Bone marrow smear.
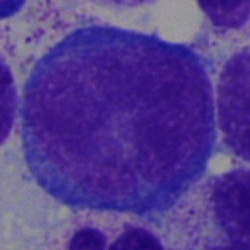

This is a proerythroblast.